Cropped around one cell; peripheral blood film: 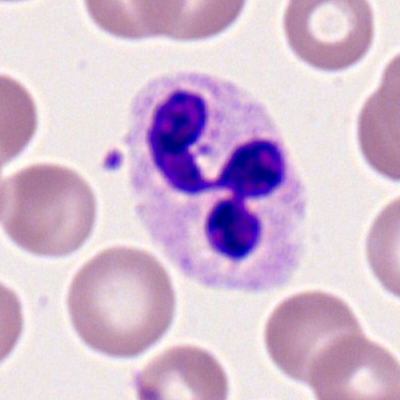

A segmented neutrophil.